Bone marrow smear · cell of interest centered in the field
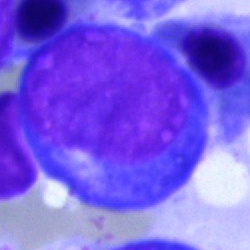 Showing a proerythroblast.